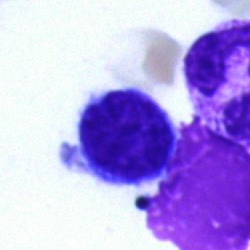
Single-cell crop from a bone marrow smear: lymphocyte.